Bone marrow aspirate smear. Brightfield microscopy, 40× oil immersion:
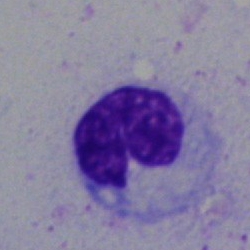

Morphological class = stab cell.